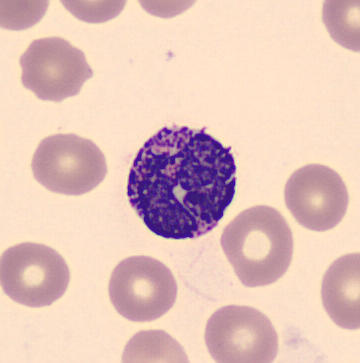
Peripheral blood film. Imaged on a CellaVision DM96 analyser. Cell type = basophilic granulocyte.